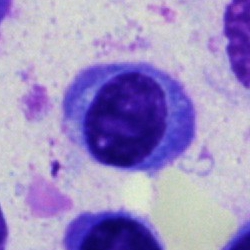

Plasmacyte.